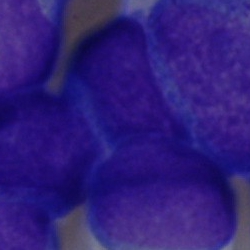Morphology → blast cell.